Bone marrow smear; 40× oil immersion.
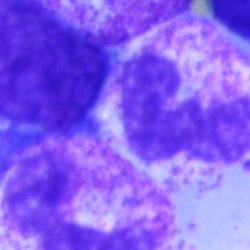A neutrophil (segmented).